Bone marrow aspirate smear; May-Grünwald-Giemsa/Pappenheim stain
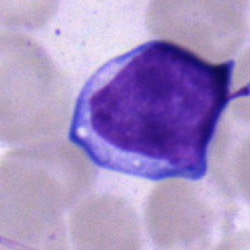Lymphocyte.